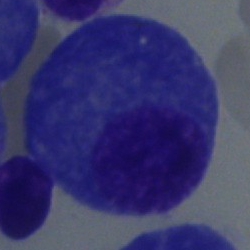 Classification = plasmacyte.